Bone marrow smear
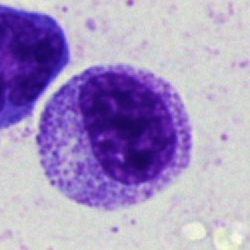Showing a myelocyte.